Image size 250×250. May-Grünwald-Giemsa stain. Bone marrow aspirate smear
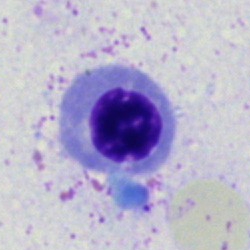 A nucleated red cell.